Bone marrow aspirate smear
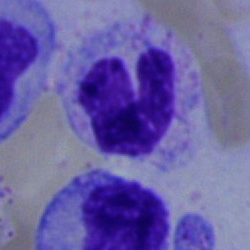

Specimen: bone marrow aspirate smear.
Classification: band-form neutrophil.
Lineage: myeloid.